Image size 250×250. Bone marrow smear.
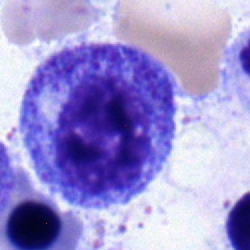

Cell at the center identified as a promyelocyte.